Bone marrow aspirate smear.
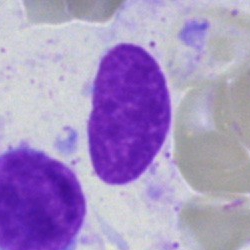Q: What is shown here?
A: This is an artifact.